Bone marrow aspirate smear
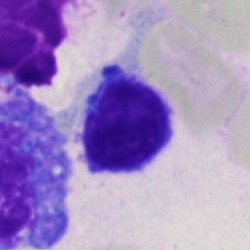
Morphology consistent with a lymphocyte.